Bone marrow smear · May-Grünwald-Giemsa/Pappenheim stain: 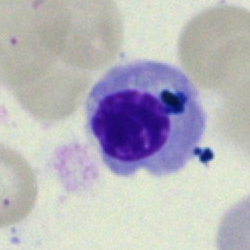
Cell = nucleated red cell.